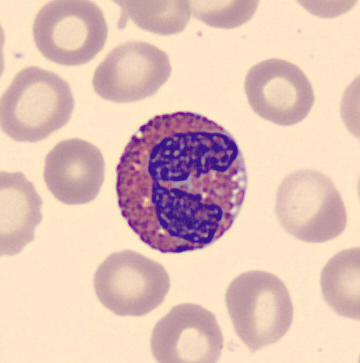MGG stain; peripheral blood film; automated cell imaging (CellaVision DM96).

Q: What is the morphological classification of this cell?
A: An eosinophil.